Bone marrow aspirate smear
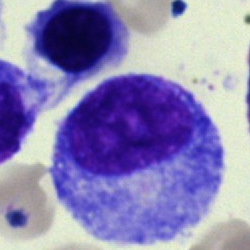

Classification: promyelocyte.